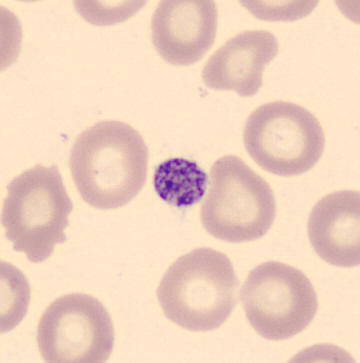
This is a platelet (thrombocyte).
Preparation: Peripheral blood film.